Brightfield microscopy, 40× oil immersion · bone marrow aspirate smear.
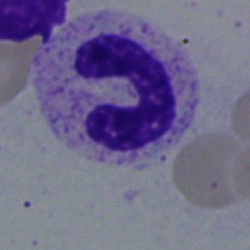

This is a stab cell.